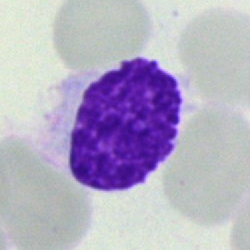Specimen: bone marrow smear.
Cell type: artefact.